Bone marrow aspirate smear. Field centered on one cell: 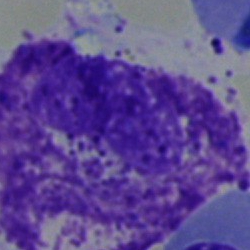Classification = other cell.